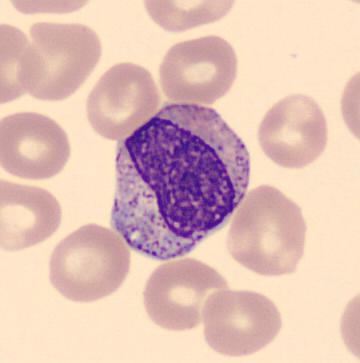
Myelocyte.
Peripheral blood film.